Bone marrow aspirate smear
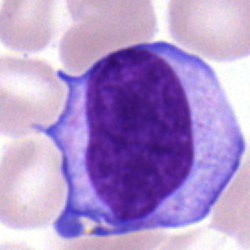

{"cell_type": "lymphocyte"}